Bone marrow smear
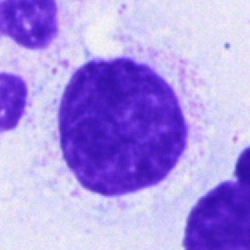

Morphology consistent with an artifact.